Bone marrow aspirate smear: 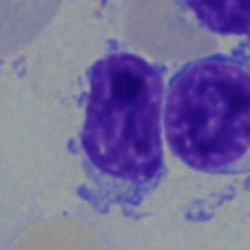
The classification is lymphocyte.